Bone marrow smear · 250×250 — 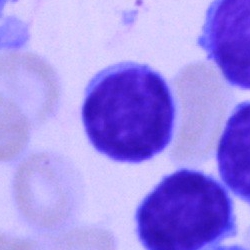 Cell at the center identified as a lymphocyte.